Bone marrow aspirate smear; MGG-stained
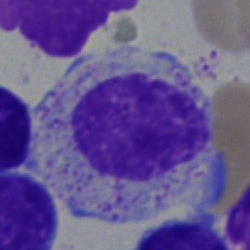Cell at the center identified as a myelocyte.